Bone marrow aspirate smear: 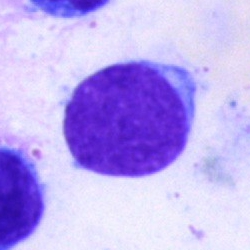

Morphological class = lymphocyte.